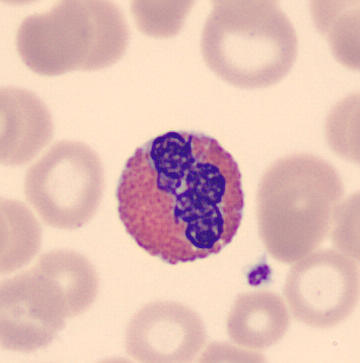
Specimen: peripheral blood film.
Cell: eosinophil.